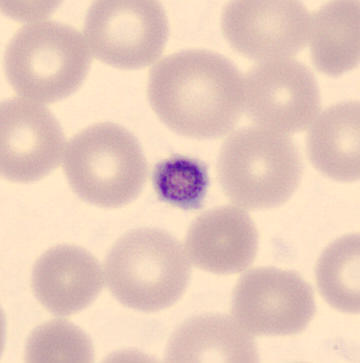
Morphological class — platelet.